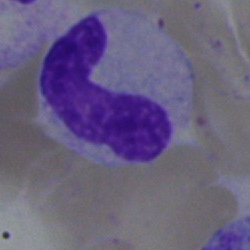Q: Identify the cell.
A: This is a stab cell.